Bone marrow aspirate smear · May-Grünwald-Giemsa/Pappenheim stain · cell of interest centered in the field
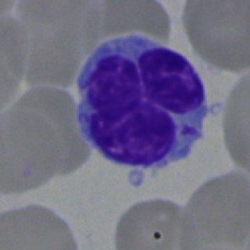

Q: Which cell type is shown here?
A: This is a lymphocyte.